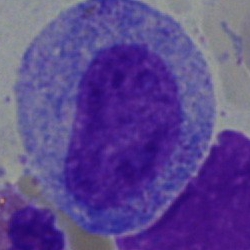

The classification is progranulocyte.